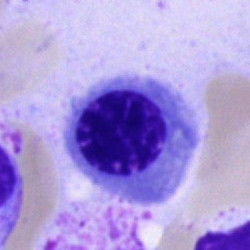

Classification = nucleated red cell.